Peripheral blood film: 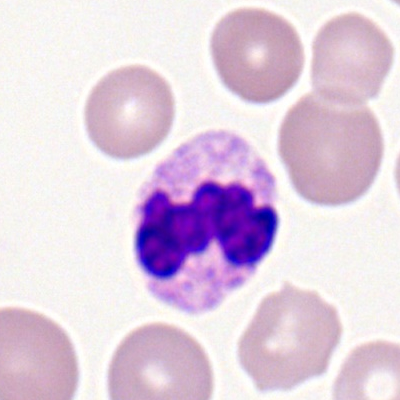

Morphology → polymorphonuclear neutrophil.